Bone marrow smear.
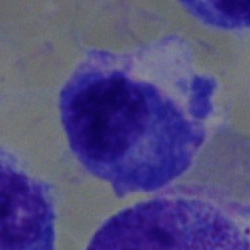
Specimen: bone marrow aspirate smear.
Cell: plasmacyte.